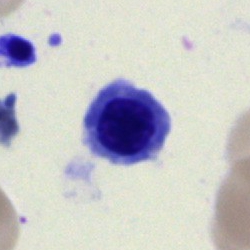

Q: What cell is this?
A: This is a nucleated red blood cell.